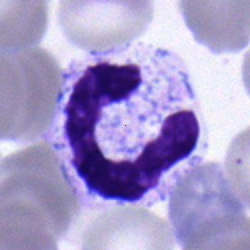Q: What cell is this?
A: It is a segmented neutrophil.